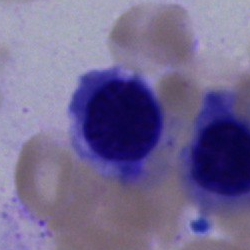
Q: What is shown here?
A: Erythroblast.